Image size 250×250; bone marrow aspirate smear; cropped around one cell: 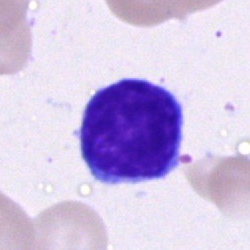

Cell at the center identified as a lymphocyte.